Cell of interest centered in the field · bone marrow aspirate smear.
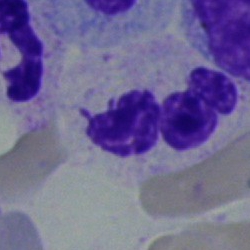 The cell type is segmented neutrophil.